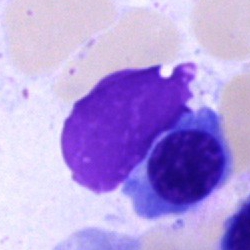 Morphological class: nucleated red cell.